Bone marrow smear.
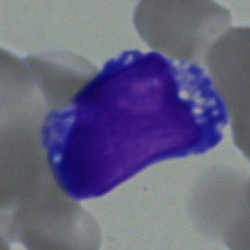
Morphology → blast.